Peripheral blood film. Brightfield, 100× oil-immersion objective:
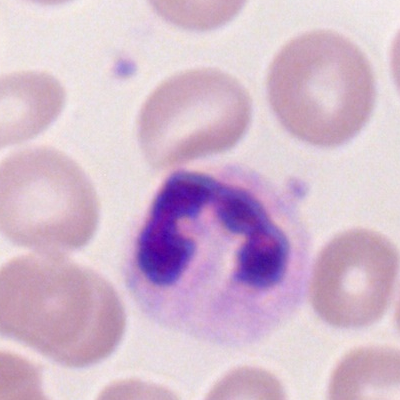A segmented neutrophil.